Bone marrow smear. 250×250 px
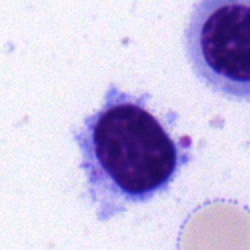

Cell: nucleated red blood cell.